Peripheral blood film.
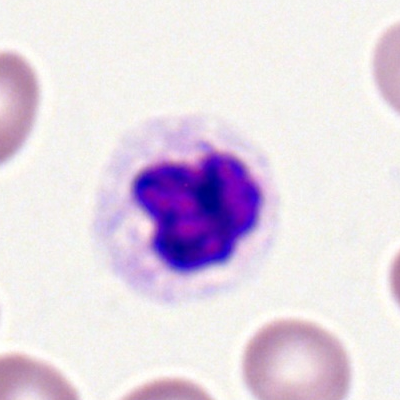 Specimen: peripheral blood film.
Morphological class: neutrophil (segmented).
Lineage: myeloid.